Bone marrow aspirate smear:
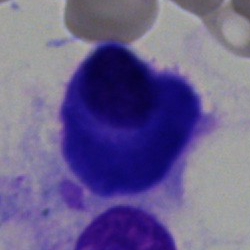
The classification is plasma cell.